Bone marrow aspirate smear.
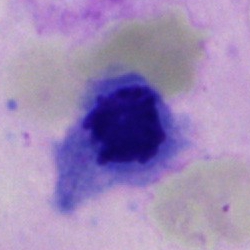

Specimen: bone marrow smear.
Morphological class: normoblast.